Bone marrow aspirate smear — 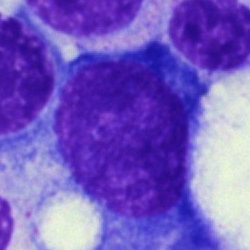Cell type: normoblast.